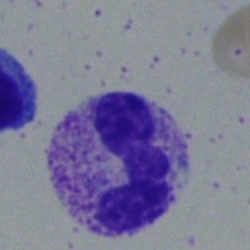

Cell = band-form neutrophil.